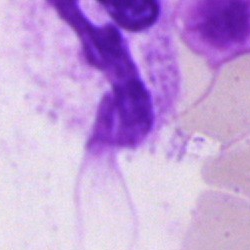
{"cell_type": "artefact"}